Bone marrow smear:
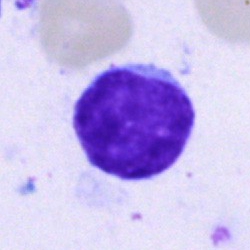

Morphological class: plasmacyte.